Bone marrow smear
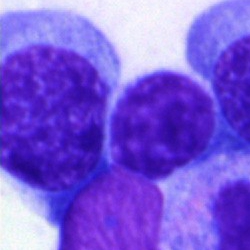Q: Identify the cell.
A: A lymphocyte.